Bone marrow smear: 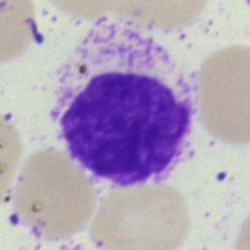

Showing an artifact.